Cropped around one cell; bone marrow aspirate smear; MGG-stained
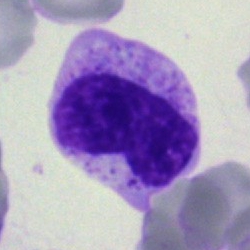

A metamyelocyte.